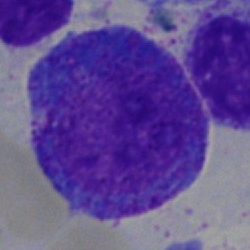
Q: Identify the cell.
A: It is a progranulocyte.